Bone marrow aspirate smear. Pappenheim-stained. 250×250
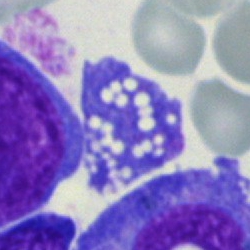Cell: artefact.